Bone marrow smear:
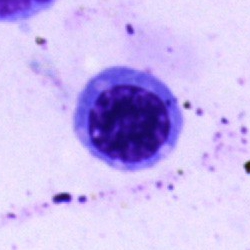 Specimen: bone marrow smear.
Cell: normoblast.